Peripheral blood smear: 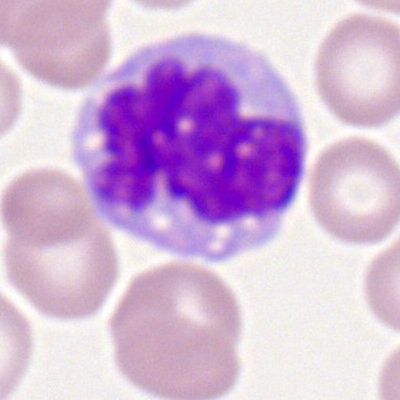

Q: Which cell type is shown here?
A: A monocyte.